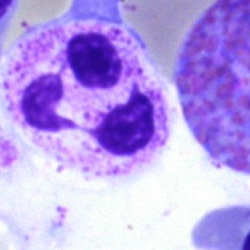
Cell — segmented neutrophil.